Single-cell crop · MGG-stained · bone marrow smear
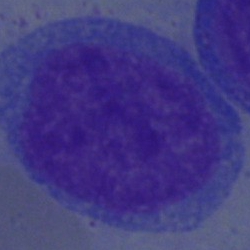 Cell — blast.